250×250 px; bone marrow smear — 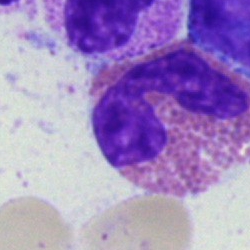
Impression → eosinophilic granulocyte.